Bone marrow aspirate smear
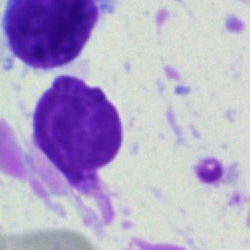Morphology consistent with an artifact.